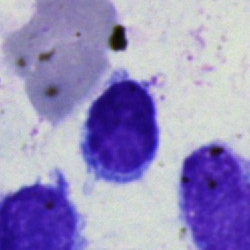 Cell at the center identified as a lymphocyte.